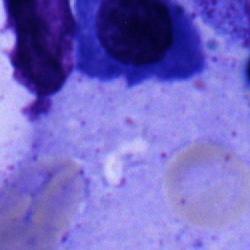

{"cell_type": "plasma cell", "lineage": "lymphoid"}